Peripheral blood smear · 400×400 px
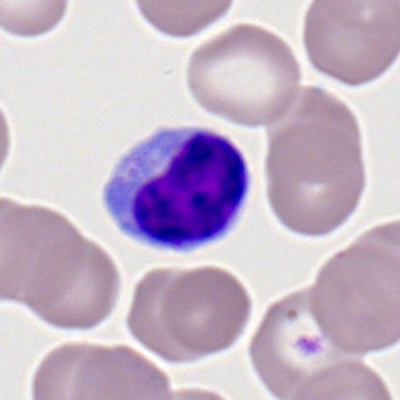Showing a typical lymphocyte.